Brightfield, 40× oil-immersion objective; bone marrow smear; cell of interest centered in the field.
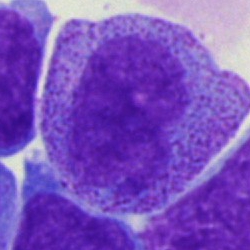
Specimen: bone marrow aspirate smear.
Classification: progranulocyte.
Lineage: myeloid.